Bone marrow smear. 250 by 250 pixels — 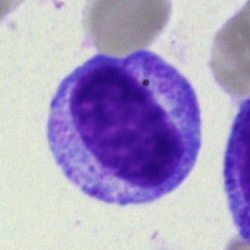 Morphology consistent with a myelocyte.